Bone marrow aspirate smear; cell of interest centered in the field
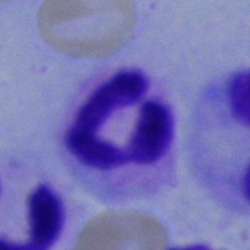Q: Which cell type is shown here?
A: It is a neutrophil (segmented).